Bone marrow aspirate smear. Cropped around one cell. 40× objective, oil immersion:
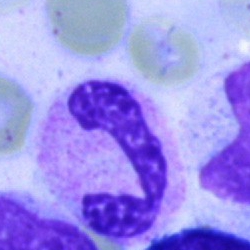This is a neutrophil (segmented).